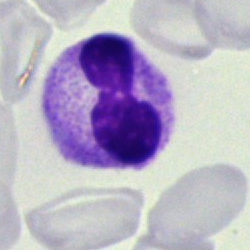Specimen: bone marrow smear.
Morphological class: polymorphonuclear neutrophil.